Brightfield microscopy, 40× oil immersion; bone marrow smear — 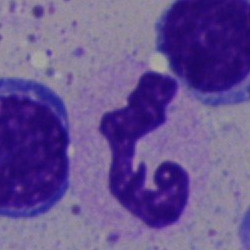The cell type is polymorphonuclear neutrophil.